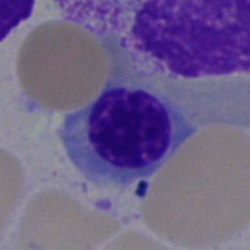Cell at the center identified as an erythroblast.